Bone marrow smear: 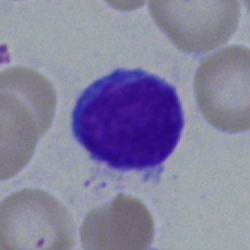

Q: Which cell type is shown here?
A: Lymphocyte.